Peripheral blood smear: 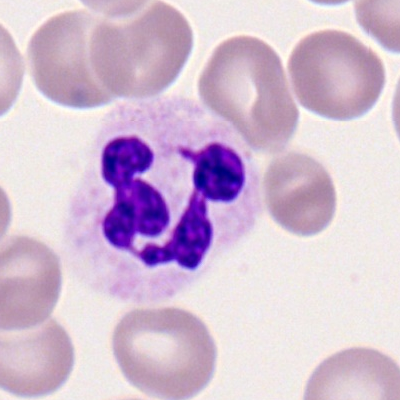 The cell shown is a segmented neutrophil.